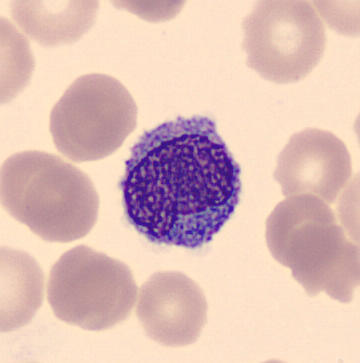
Peripheral blood smear.
Morphological class — monocyte.